Bone marrow aspirate smear; brightfield microscopy, 40× oil immersion — 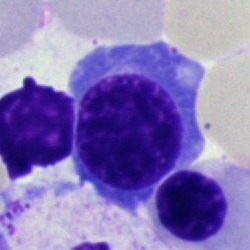
Morphology consistent with a nucleated red blood cell.